Bone marrow smear: 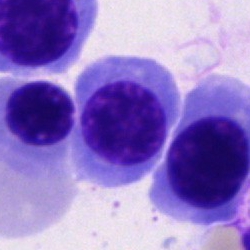Morphology consistent with a nucleated red blood cell.